Pappenheim-stained; 40× objective, oil immersion; bone marrow smear.
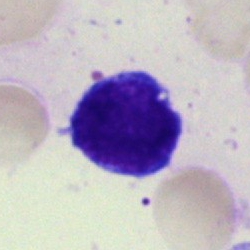Cell: lymphocyte.